Bone marrow smear; MGG-stained — 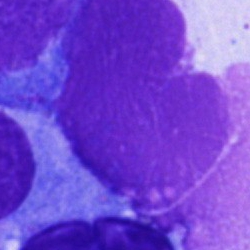 Classification: artefact.